Bone marrow smear — 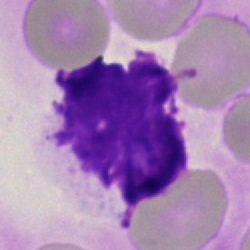
This is an artifact.